Bone marrow aspirate smear. MGG-stained — 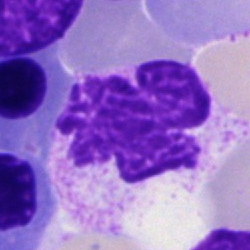 Morphology consistent with an artifact.